May-Grünwald-Giemsa/Pappenheim stain; bone marrow smear
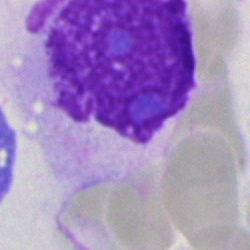
This is an artifact.